Bone marrow aspirate smear; May-Grünwald-Giemsa stain
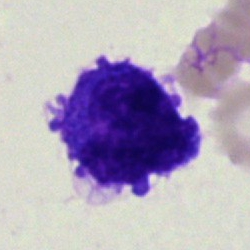Q: Identify the cell.
A: Blast.